Bone marrow smear — 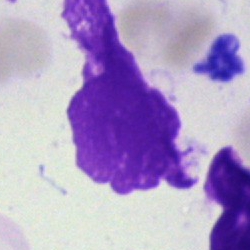{"cell_type": "artifact"}